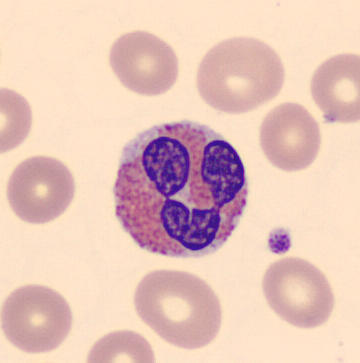
From a peripheral blood smear: an eosinophil.